Bone marrow aspirate smear. Single-cell crop.
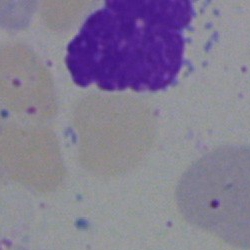 Cell type: artifact.